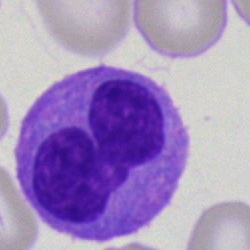

Bone marrow smear showing a monocyte.